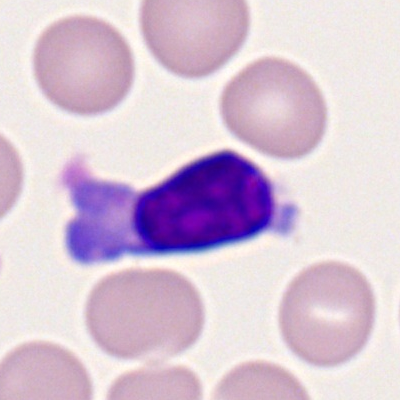

The cell type is typical lymphocyte.